Bone marrow smear; image size 250×250
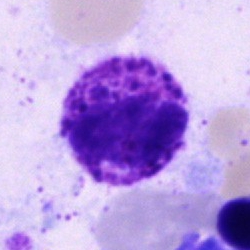

Basophil.